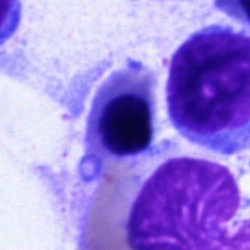Specimen: bone marrow aspirate smear.
Morphological class: erythroblast.
Lineage: erythroid.